Single-cell crop. Bone marrow aspirate smear: 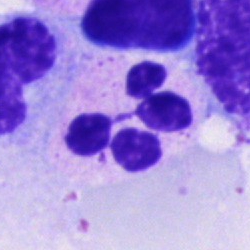
Showing a segmented neutrophil.